Bone marrow aspirate smear; MGG-stained — 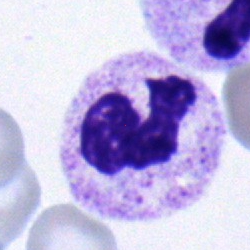

The morphological class is segmented neutrophil.